Bone marrow smear
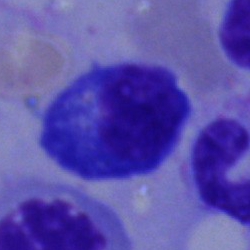
Q: What type of cell is this?
A: It is a plasmacyte.